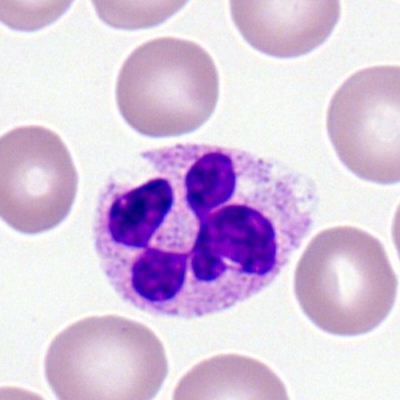
Cell — segmented neutrophil.